Bone marrow aspirate smear. May-Grünwald-Giemsa stain — 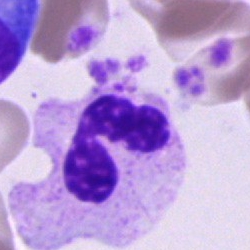

{"cell_type": "segmented neutrophil"}